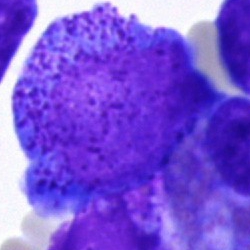 Cell type: progranulocyte.